Bone marrow smear · Pappenheim-stained · brightfield, 40× oil-immersion objective — 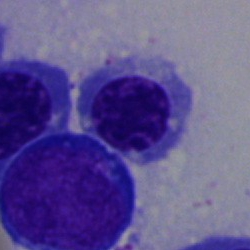Specimen: bone marrow smear.
Cell: nucleated red cell.